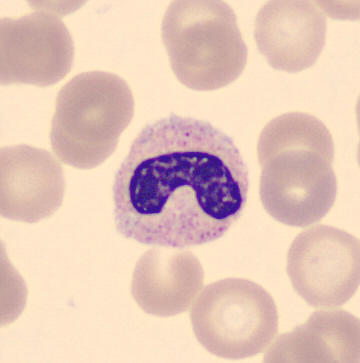
Peripheral blood film; automated cell imaging (CellaVision DM96).

Q: What is shown here?
A: A band neutrophil.